Bone marrow smear · Pappenheim-stained
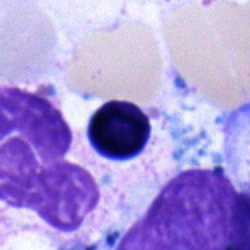 Showing a nucleated red cell.